Bone marrow smear. MGG-stained: 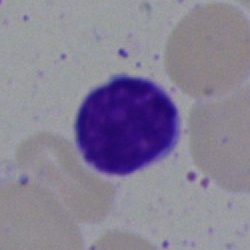
Q: Identify the cell.
A: Lymphocyte.